250 by 250 pixels. Bone marrow smear:
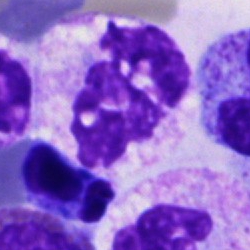
Showing a neutrophil (segmented).